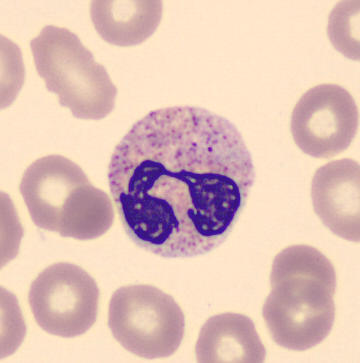Image: 360×363 · peripheral blood smear.
Cell — polymorphonuclear neutrophil.